100× objective, oil immersion. Romanowsky-type stain. Peripheral blood smear: 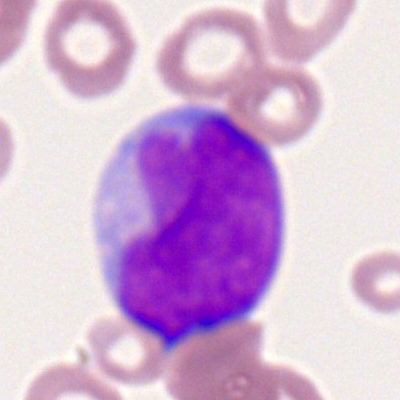Q: What is shown here?
A: Myeloid blast.